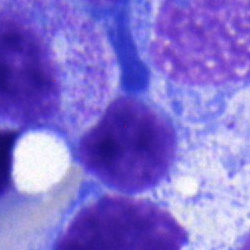
Showing a lymphocyte.